Bone marrow aspirate smear.
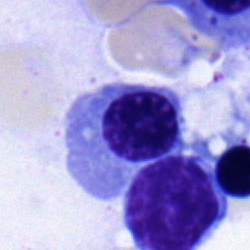Q: Which cell type is shown here?
A: It is an erythroblast.